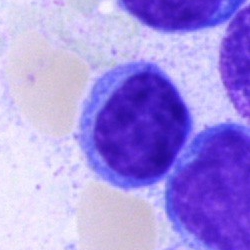A lymphocyte.